Bone marrow smear — 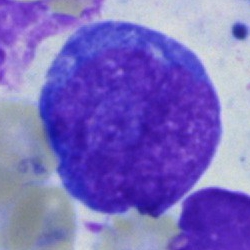
Classification — blast cell.